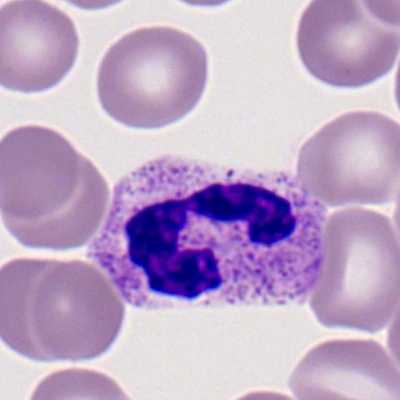{"cell_type": "polymorphonuclear neutrophil", "lineage": "myeloid"}